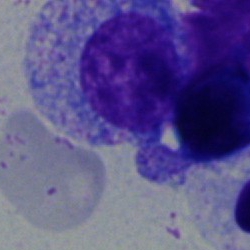
Bone marrow aspirate smear, cell at the center — myelocyte.